Bone marrow smear · Pappenheim-stained:
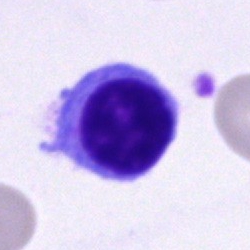
Specimen: bone marrow aspirate smear.
Cell: lymphocyte.
Lineage: lymphoid.